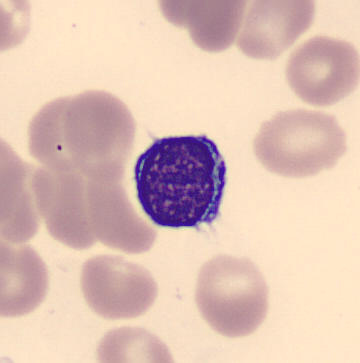
Peripheral blood smear. Field centered on one cell.

Q: Identify the cell.
A: A lymphocyte.